May-Grünwald-Giemsa stain. Bone marrow aspirate smear
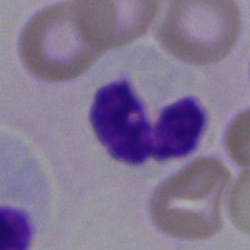
Morphological class — polymorphonuclear neutrophil.